Bone marrow aspirate smear:
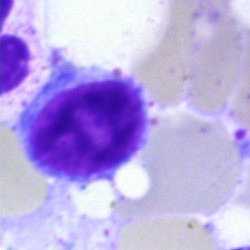

Showing a lymphocyte.